Peripheral blood film · cropped around one cell
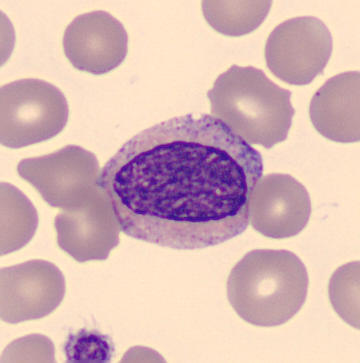

Cell at the center identified as a myelocyte.